Bone marrow smear. Field centered on one cell:
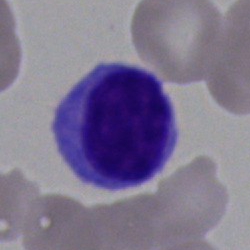
Q: Identify the cell.
A: A lymphocyte.